Bone marrow smear · 40× objective, oil immersion: 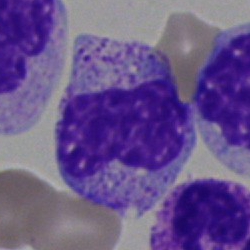

The morphological class is metamyelocyte.